Bone marrow aspirate smear:
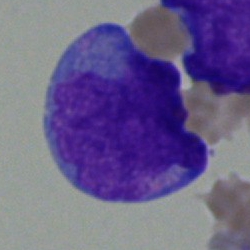
This is a blast cell.